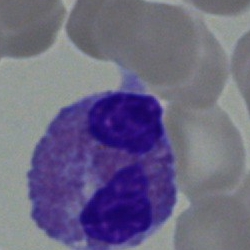
Morphology consistent with an eosinophil.